Bone marrow aspirate smear; brightfield microscopy, 40× oil immersion: 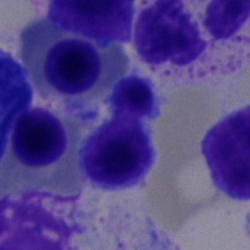

Impression — erythroblast.